Bone marrow smear.
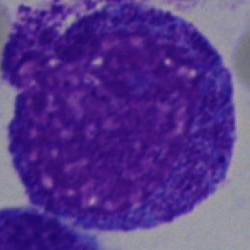
Cell type — promyelocyte.